Bone marrow smear: 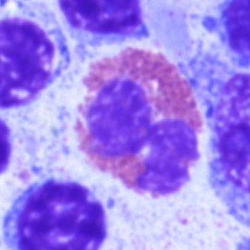 Showing an eosinophil.